Cropped around one cell. Bone marrow smear.
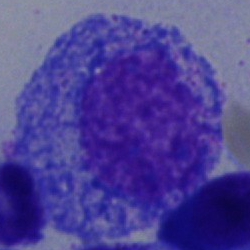Specimen: bone marrow smear.
Morphological class: promyelocyte.